Bone marrow aspirate smear. Pappenheim-stained: 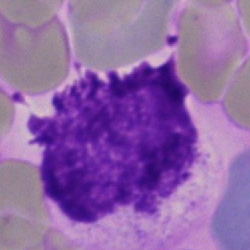Morphological class = artefact.